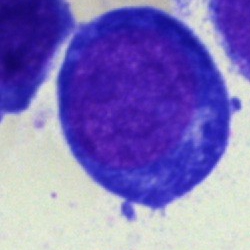 Morphology consistent with a pronormoblast.